Bone marrow aspirate smear. 40× objective, oil immersion: 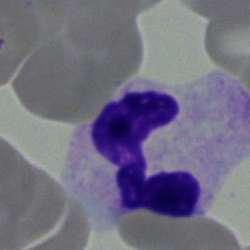
{"cell_type": "segmented neutrophil"}